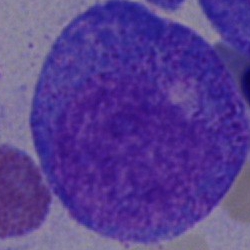 The morphological class is progranulocyte.